Bone marrow smear:
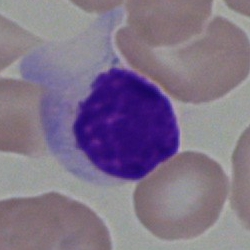
The cell shown is a lymphocyte.